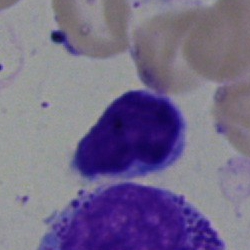

A lymphocyte on a bone marrow smear.